Peripheral blood film · MGG-stained.
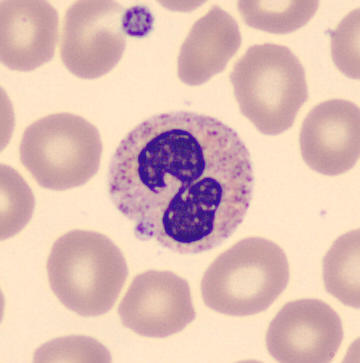Specimen: peripheral blood film.
Classification: neutrophil (segmented).
Lineage: myeloid.